Bone marrow aspirate smear:
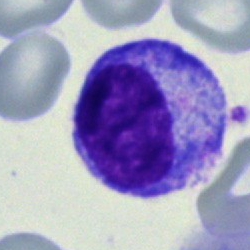Cell type — progranulocyte.